Pappenheim-stained. Bone marrow smear. 250×250 px.
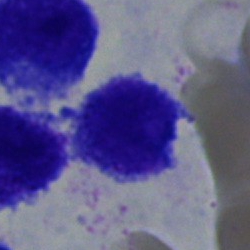Impression → lymphocyte.